Bone marrow smear.
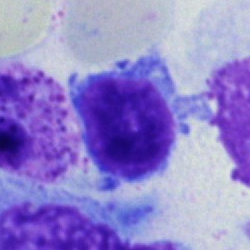 A lymphocyte.